Image size 250×250; bone marrow aspirate smear:
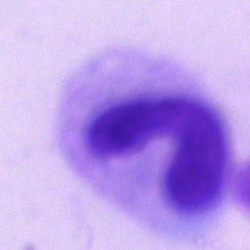 Morphological class — band-form neutrophil.